Peripheral blood smear — 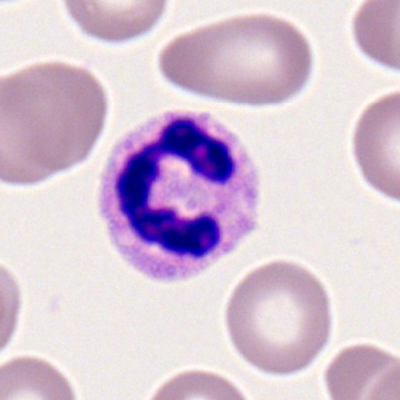
Q: What is the morphological classification of this cell?
A: This is a polymorphonuclear neutrophil.